Bone marrow aspirate smear
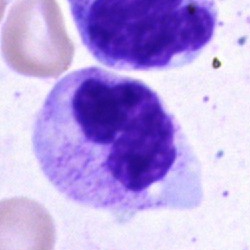 {"cell_type": "polymorphonuclear neutrophil", "lineage": "myeloid"}